Bone marrow smear.
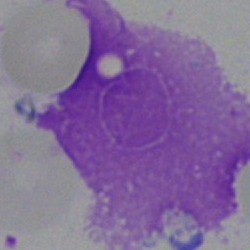
Morphological class: artefact.